Cropped around one cell. 250×250 px. Bone marrow aspirate smear
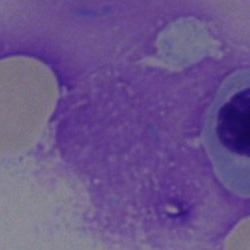

The cell is artefact.